250 by 250 pixels · bone marrow aspirate smear · cell of interest centered in the field — 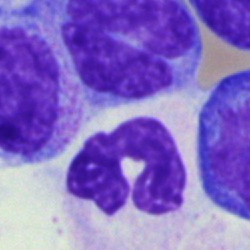

Cell type — segmented neutrophil.